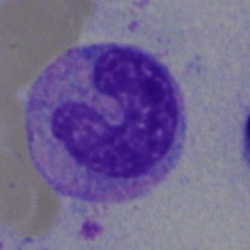{"cell_type": "band-form neutrophil"}